Bone marrow smear — 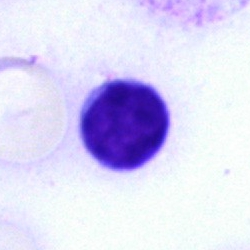Classification — lymphocyte.